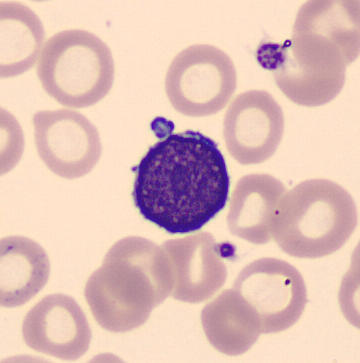

Impression — lymphocyte.

Peripheral blood film.